250 by 250 pixels. Bone marrow smear. 40× objective, oil immersion: 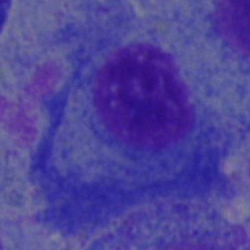

Specimen: bone marrow smear.
Cell: plasma cell.